Bone marrow smear; cropped around one cell; brightfield microscopy, 40× oil immersion:
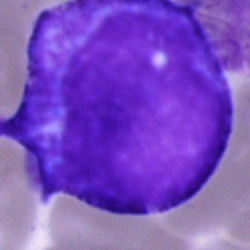
Morphological class: progranulocyte.